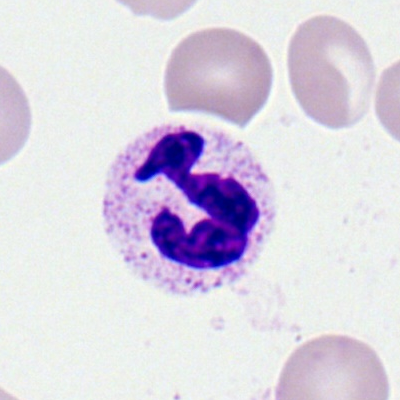 Q: What type of cell is this?
A: This is a segmented neutrophil.